Bone marrow aspirate smear.
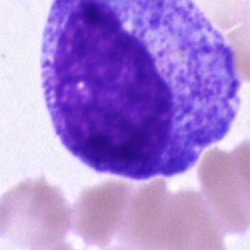{"cell_type": "progranulocyte", "lineage": "myeloid"}